Peripheral blood film.
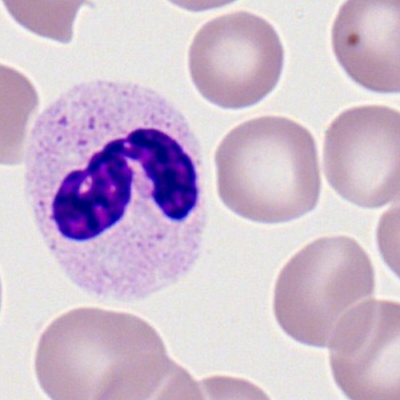
Q: What is the morphological classification of this cell?
A: It is a segmented neutrophil.